Cropped around one cell · bone marrow aspirate smear
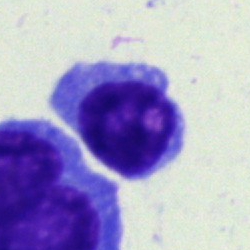

A lymphocyte.